Bone marrow aspirate smear; Pappenheim-stained; 40× oil immersion — 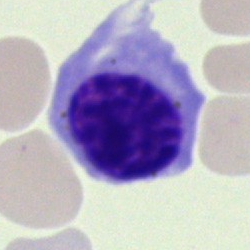Classification: normoblast.